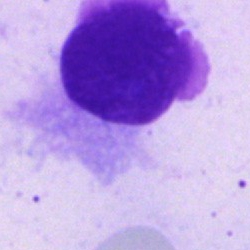 Q: What is shown here?
A: This is an artefact.